Bone marrow aspirate smear. Cell of interest centered in the field. Brightfield microscopy, 40× oil immersion
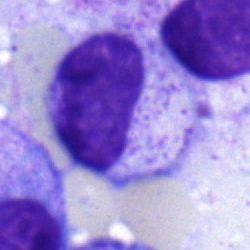

Classification: metamyelocyte.